Bone marrow aspirate smear — 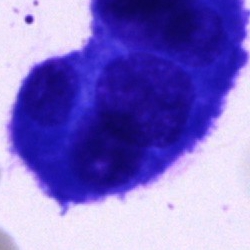
Plasma cell.